Brightfield microscopy, 40× oil immersion · image size 250×250 · bone marrow smear: 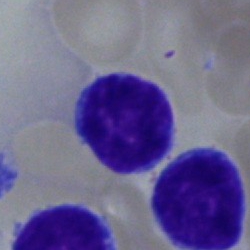
Showing a lymphocyte.